Peripheral blood smear.
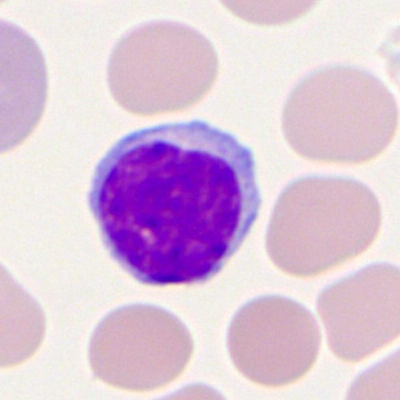Morphological class — lymphocyte.